Bone marrow smear: 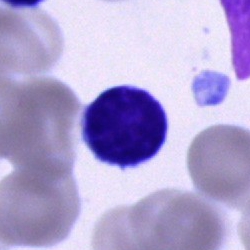
The cell is lymphocyte.